250×250 px. Bone marrow smear. Single-cell crop.
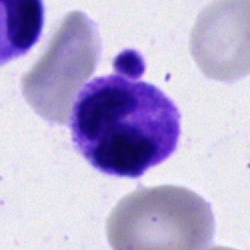Specimen: bone marrow aspirate smear.
Morphological class: neutrophil (segmented).
Lineage: myeloid.